Bone marrow aspirate smear
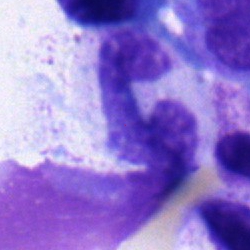
Classification: neutrophil (band).